Bone marrow smear.
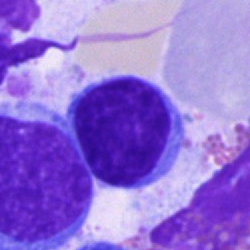Specimen: bone marrow aspirate smear.
Cell: lymphocyte.
Lineage: lymphoid.